Bone marrow aspirate smear: 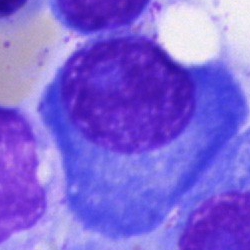

Cell = plasmacyte.